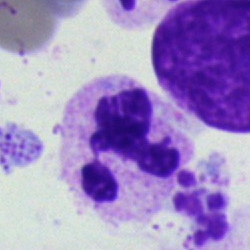A segmented neutrophil.